Peripheral blood smear; cropped around one cell; Romanowsky stain.
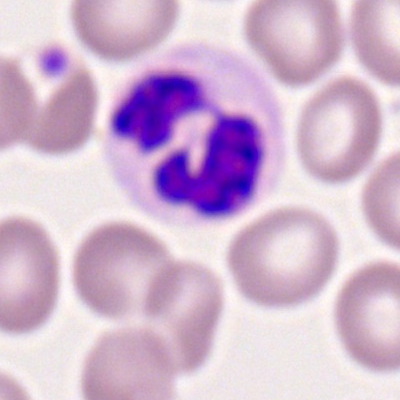

Q: Which cell type is shown here?
A: It is a polymorphonuclear neutrophil.